40× objective, oil immersion · bone marrow smear:
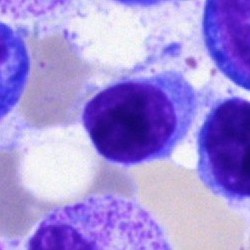
Cell at the center identified as a lymphocyte.